Bone marrow aspirate smear
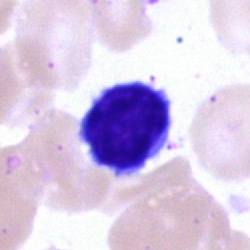Lymphocyte.